Bone marrow smear:
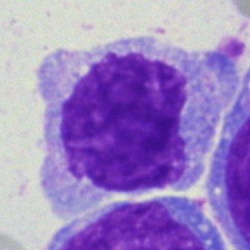Q: What type of cell is this?
A: Monocyte.